40× objective, oil immersion · image size 250×250 · bone marrow smear: 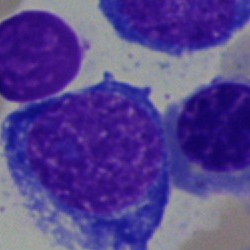

Morphological class — normoblast.